Pappenheim-stained · field centered on one cell · bone marrow aspirate smear
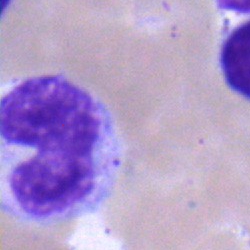 The cell shown is a band neutrophil.